Bone marrow smear; single-cell crop
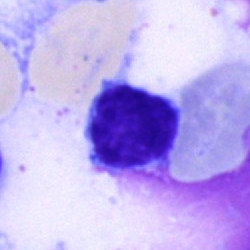 Classification: lymphocyte.